Bone marrow aspirate smear. Pappenheim-stained. Single-cell crop
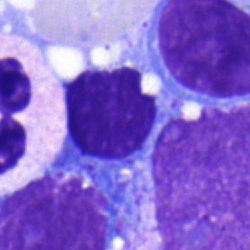
Cell = lymphocyte.